MGG-stained. Bone marrow smear.
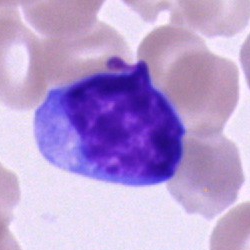

Specimen: bone marrow smear.
Morphological class: blast.